Peripheral blood film:
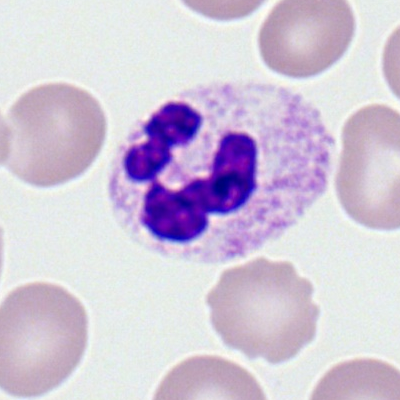 Cell = segmented neutrophil.